MGG stain · peripheral blood smear: 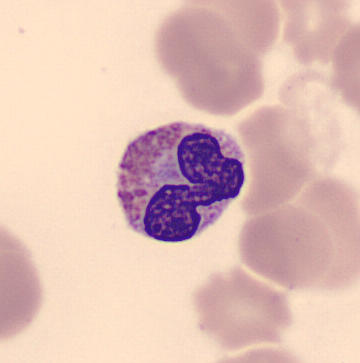
The cell is eosinophilic granulocyte.